Bone marrow smear: 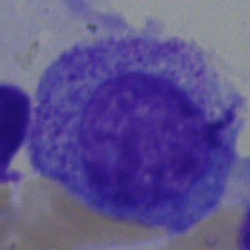

Cell type: myelocyte.